Bone marrow aspirate smear.
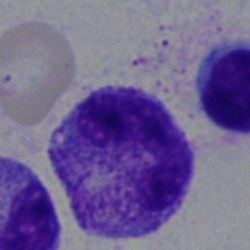 The classification is neutrophil (segmented).